Image size 250×250; bone marrow aspirate smear; 40× objective, oil immersion: 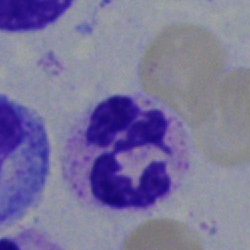
Morphological class: segmented neutrophil.